Peripheral blood film.
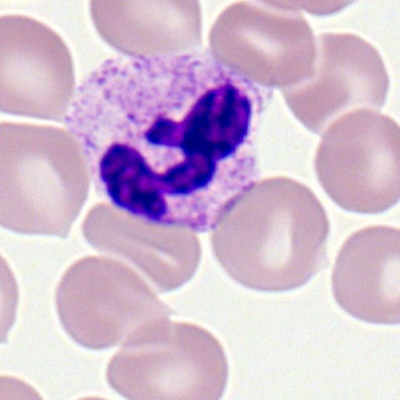 Morphological class — segmented neutrophil.